Bone marrow aspirate smear — 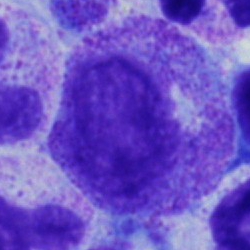Morphology → myelocyte.